Bone marrow aspirate smear; brightfield microscopy, 40× oil immersion; May-Grünwald-Giemsa stain — 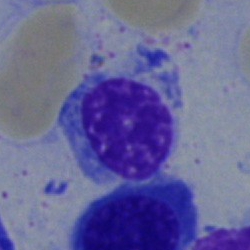

Morphology consistent with a nucleated red cell.